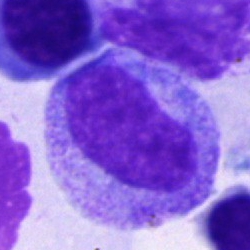
Cell type — progranulocyte.